Bone marrow smear
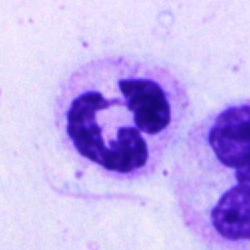 Specimen: bone marrow aspirate smear.
Cell: neutrophil (segmented).
Lineage: myeloid.